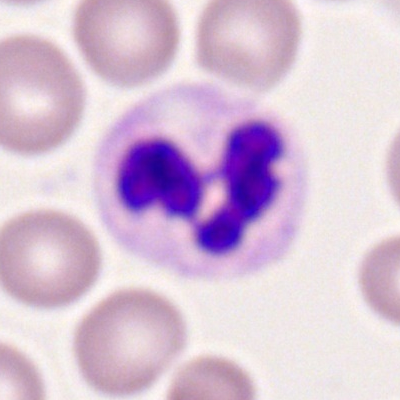 Q: What is shown here?
A: This is a neutrophil (segmented).